Single-cell crop; bone marrow smear:
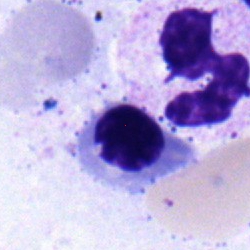

Specimen: bone marrow smear.
Classification: erythroblast.